Bone marrow aspirate smear.
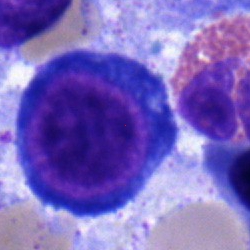

Specimen: bone marrow smear.
Cell: proerythroblast.
Lineage: erythroid.